Bone marrow smear
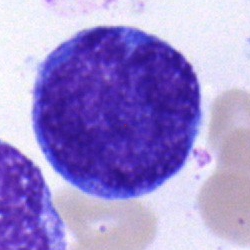
Cell: monocyte.